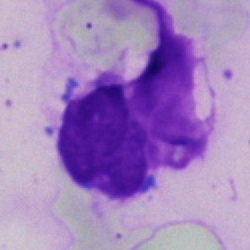 Q: What is shown here?
A: It is an artifact.